Bone marrow smear:
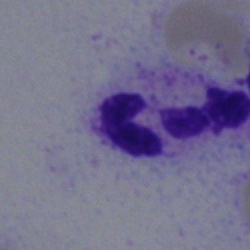
{"cell_type": "segmented neutrophil", "lineage": "myeloid"}